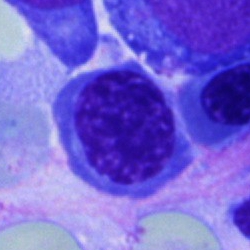

Cell type = normoblast.